Bone marrow smear · 250×250:
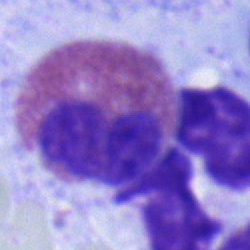
Impression → eosinophilic granulocyte.